Bone marrow aspirate smear.
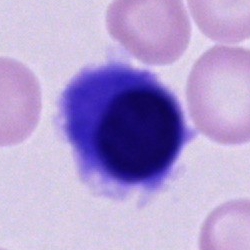Cell type — hairy cell.